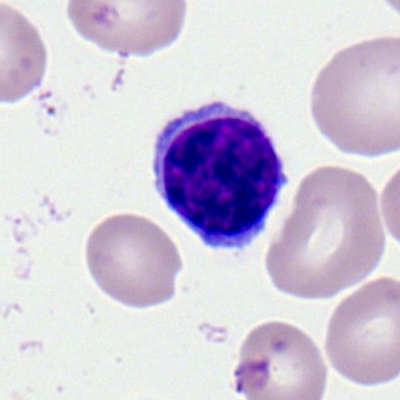

Specimen: peripheral blood film.
Cell: lymphocyte.